Pappenheim-stained · bone marrow smear — 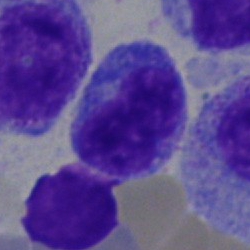Morphology consistent with a lymphocyte.